Bone marrow smear: 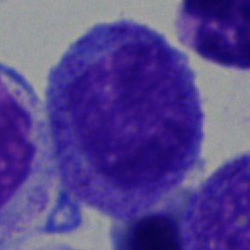Showing a promyelocyte.